Field centered on one cell. Bone marrow smear. 250×250.
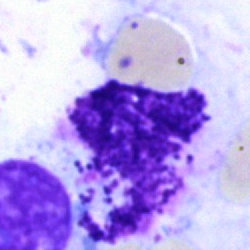An artefact.